Bone marrow aspirate smear: 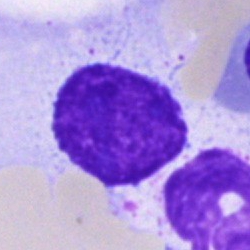
The cell is artifact.